May-Grünwald-Giemsa/Pappenheim stain; brightfield, 40× oil-immersion objective; bone marrow smear.
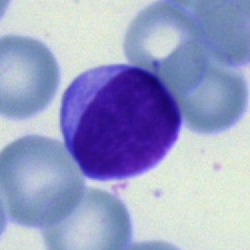The classification is lymphocyte.